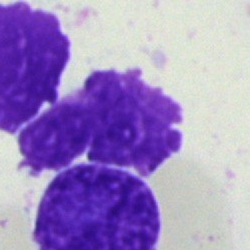

Specimen: bone marrow aspirate smear.
Morphological class: artefact.